Bone marrow aspirate smear:
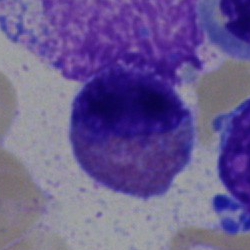

Eosinophilic granulocyte.